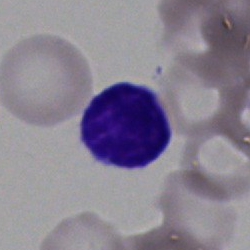 Q: Identify the cell.
A: It is a lymphocyte.